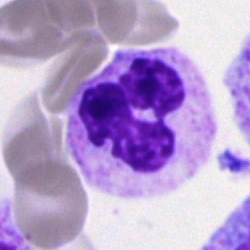

Neutrophil (segmented).